Bone marrow smear — 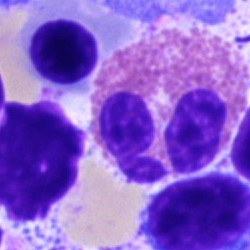
Impression — eosinophil.